Bone marrow smear · 40× oil immersion: 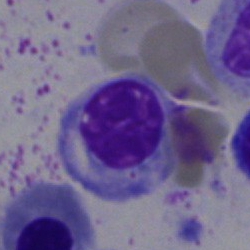
The morphological class is nucleated red cell.